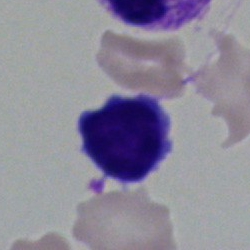Specimen: bone marrow aspirate smear.
Cell type: lymphocyte.
Lineage: lymphoid.